Peripheral blood smear. 100× oil immersion, 14.14 px/µm — 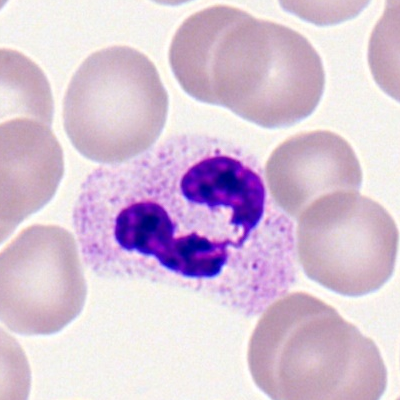

The cell is neutrophil (segmented).